Bone marrow aspirate smear. 40× oil immersion:
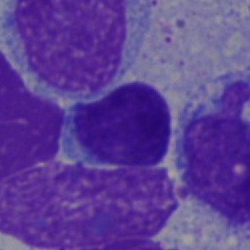
Impression — lymphocyte.